Bone marrow aspirate smear — 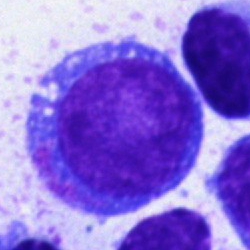
Q: Identify the cell.
A: This is a blast cell.